Bone marrow aspirate smear: 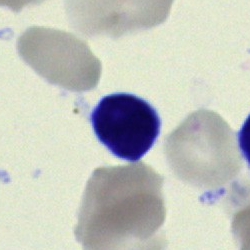

Q: What is shown here?
A: It is a lymphocyte.